Bone marrow aspirate smear:
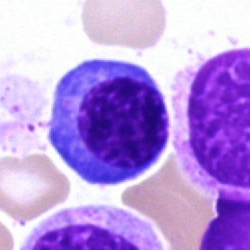 Erythroblast.